Bone marrow smear — 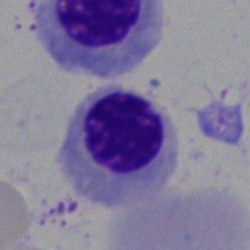
Specimen: bone marrow aspirate smear.
Cell: erythroblast.